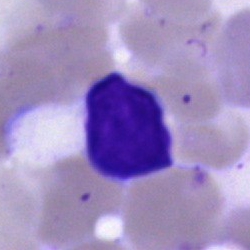 The cell shown is an artefact.